Bone marrow aspirate smear — 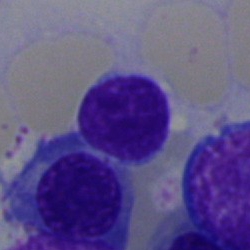Classification — lymphocyte.